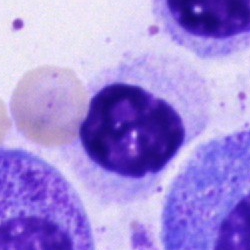 This is an unidentifiable cell.